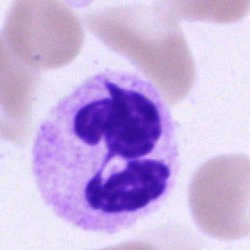

Impression — neutrophil (segmented).